Field centered on one cell · brightfield, 40× oil-immersion objective · bone marrow smear:
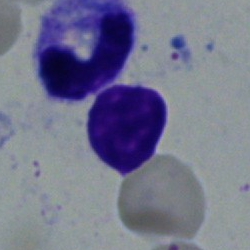Morphology consistent with a lymphocyte.